Bone marrow smear
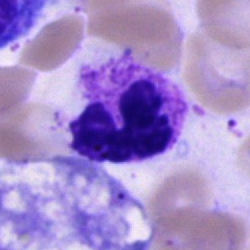
Impression → neutrophil (segmented).